Bone marrow aspirate smear.
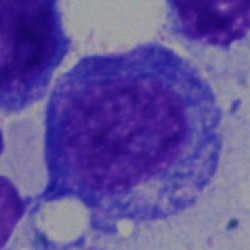
Specimen: bone marrow aspirate smear.
Morphological class: progranulocyte.
Lineage: myeloid.